Bone marrow aspirate smear — 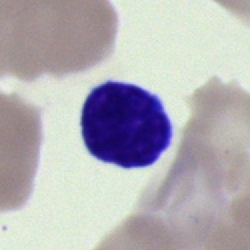Classification — unidentifiable cell.